Peripheral blood film:
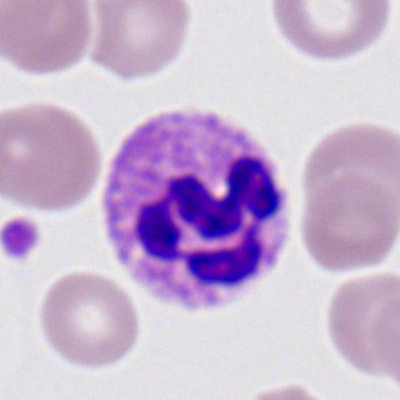 Q: Identify the cell.
A: A neutrophil (segmented).